May-Grünwald-Giemsa/Pappenheim stain; single-cell crop; bone marrow aspirate smear:
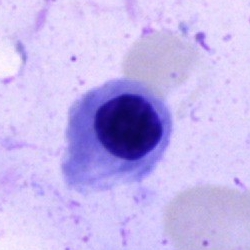
Specimen: bone marrow aspirate smear.
Morphological class: normoblast.
Lineage: erythroid.